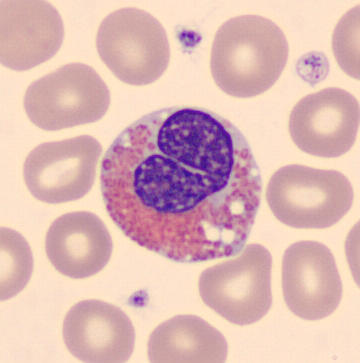
Specimen: peripheral blood film.
Cell: eosinophilic granulocyte.
Lineage: myeloid.